Bone marrow smear.
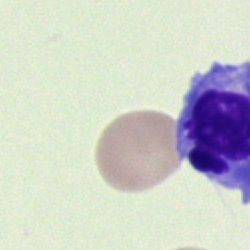
{"cell_type": "unidentifiable cell"}